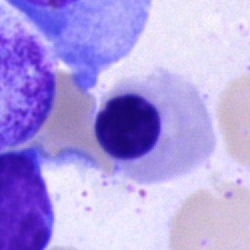The morphological class is nucleated red cell.